Bone marrow smear
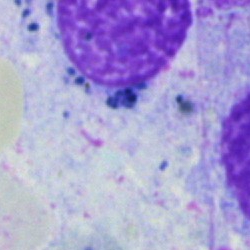 Specimen: bone marrow aspirate smear.
Cell type: artifact.